MGG-stained; 250 by 250 pixels; bone marrow smear
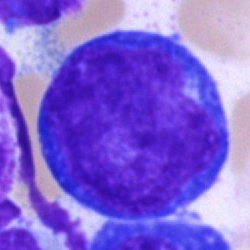 The cell shown is a pronormoblast.